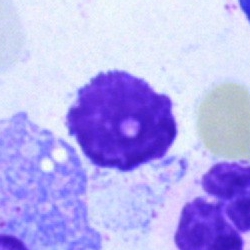

Q: What is shown here?
A: An artefact.